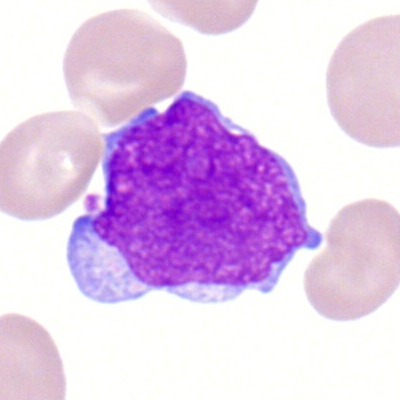

Q: Which cell type is shown here?
A: This is a myeloid blast.